Bone marrow smear.
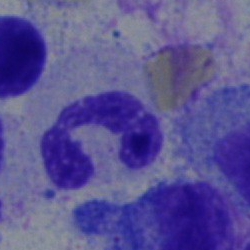
Q: What is shown here?
A: This is a polymorphonuclear neutrophil.